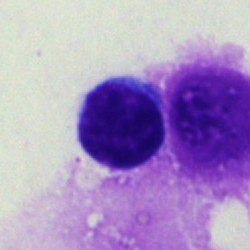 Q: What is the morphological classification of this cell?
A: This is a lymphocyte.